Bone marrow smear. Cell of interest centered in the field.
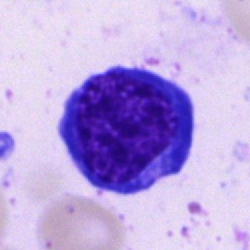
Classification = nucleated red blood cell.